Peripheral blood smear.
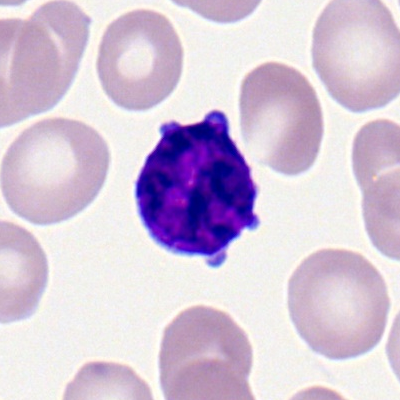
The cell is lymphocyte.